Bone marrow aspirate smear
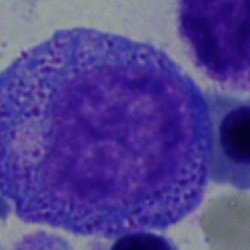Q: Identify the cell.
A: Promyelocyte.